40× oil immersion · bone marrow smear — 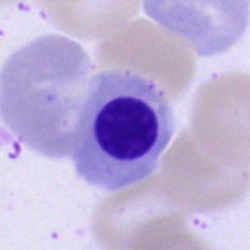

Showing a nucleated red blood cell.